Bone marrow smear:
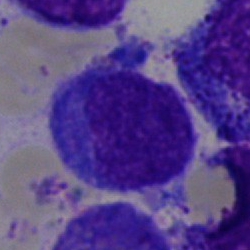

The morphological class is lymphocyte.